Bone marrow aspirate smear
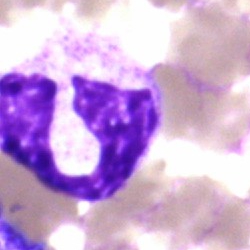{"cell_type": "segmented neutrophil"}